Romanowsky stain; cropped around one cell; peripheral blood smear — 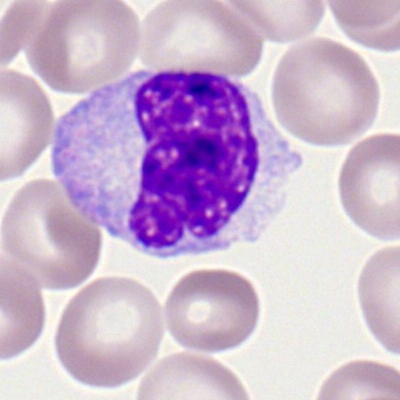
Morphological class: monocyte.